Bone marrow smear.
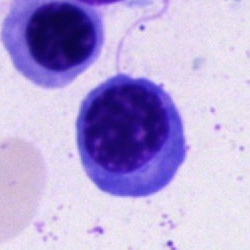 Showing an erythroblast.